Bone marrow aspirate smear · 250 by 250 pixels — 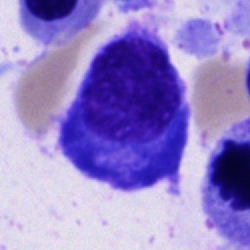 Morphological class: plasmacyte.